Peripheral blood film. Romanowsky-stained: 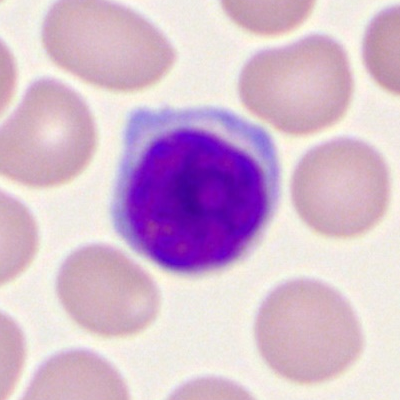 A lymphocyte.